Bone marrow smear:
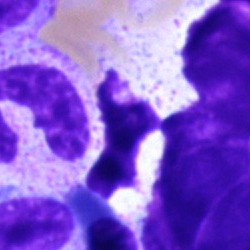
Q: What is the morphological classification of this cell?
A: This is a segmented neutrophil.